Brightfield microscopy, 40× oil immersion. Bone marrow smear — 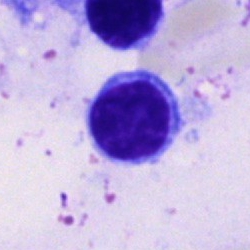 Morphology → lymphocyte.